Cell of interest centered in the field. Bone marrow smear. Pappenheim-stained:
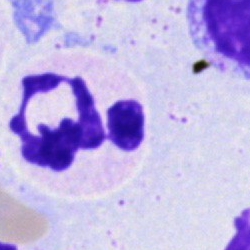

Polymorphonuclear neutrophil.